Bone marrow aspirate smear
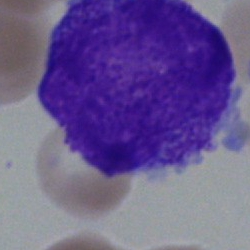 The cell shown is a blast.